Image size 250×250. Bone marrow smear — 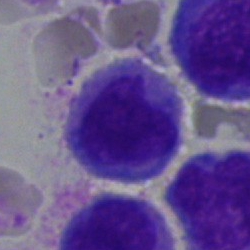 Morphology → monocyte.